May-Grünwald-Giemsa/Pappenheim stain · bone marrow smear
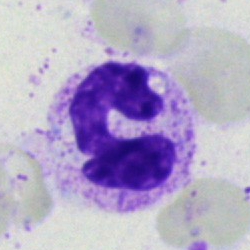

Polymorphonuclear neutrophil.